Peripheral blood film · CellaVision DM96:
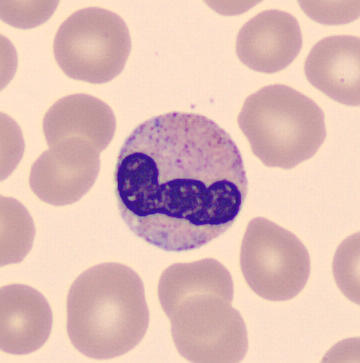 Specimen: peripheral blood smear.
Cell type: band neutrophil.
Lineage: myeloid.